Peripheral blood film — 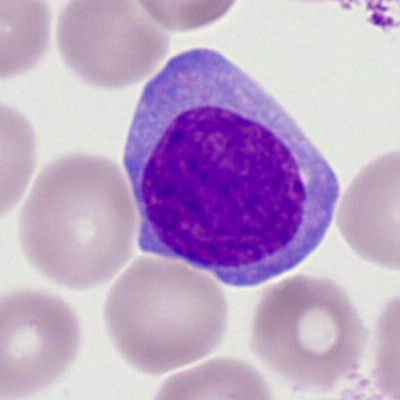 The cell shown is a myeloid blast.